250 by 250 pixels. Bone marrow aspirate smear. MGG-stained — 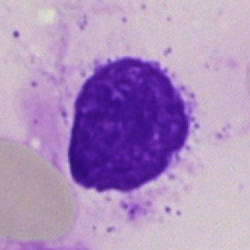 This is an artefact.